Peripheral blood film
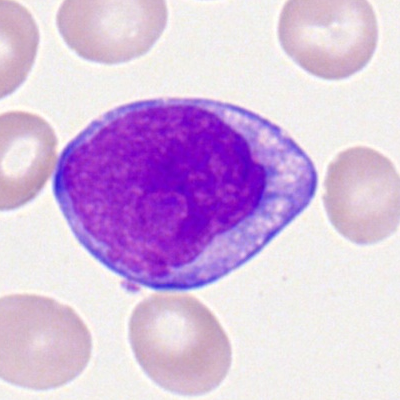

Morphology — myeloblast.